Bone marrow smear · 250×250: 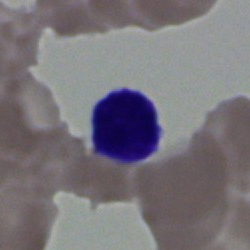

The cell type is lymphocyte.